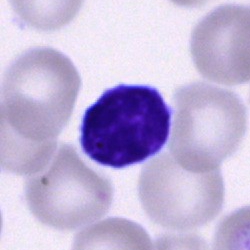
Classification — lymphocyte.